Bone marrow smear
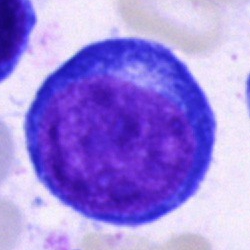

Specimen: bone marrow smear.
Cell: proerythroblast.